100× objective, oil immersion; peripheral blood film:
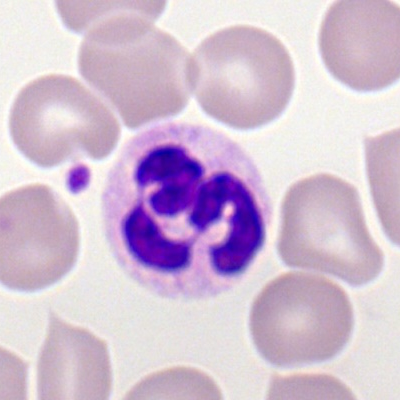

Specimen: peripheral blood film.
Morphological class: polymorphonuclear neutrophil.
Lineage: myeloid.